Bone marrow aspirate smear — 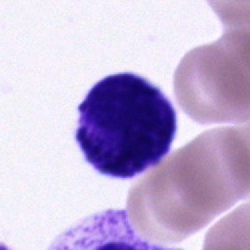
Unidentifiable cell.